Bone marrow smear · image size 250×250
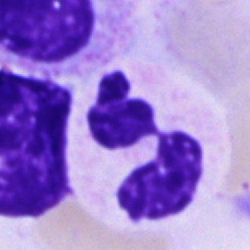

Impression → polymorphonuclear neutrophil.